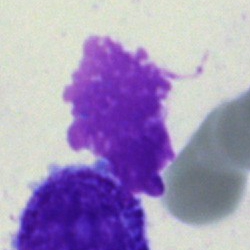The classification is artefact.